Bone marrow smear — 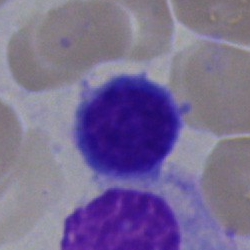 {"cell_type": "lymphocyte", "lineage": "lymphoid"}